Cell of interest centered in the field; bone marrow aspirate smear
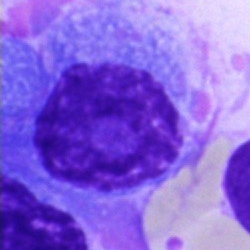 Morphology consistent with a plasma cell.